Bone marrow aspirate smear: 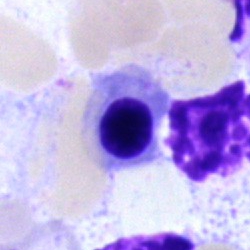

Cell type: nucleated red blood cell.